Bone marrow smear
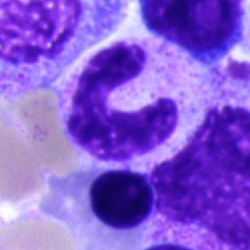 Specimen: bone marrow aspirate smear.
Cell: band neutrophil.
Lineage: myeloid.